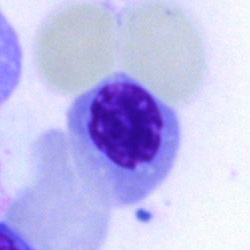The classification is erythroblast.